Bone marrow smear.
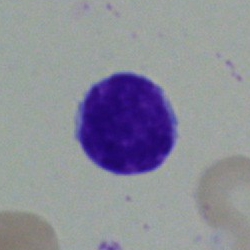

This is a lymphocyte.